Bone marrow smear; May-Grünwald-Giemsa/Pappenheim stain; cell of interest centered in the field
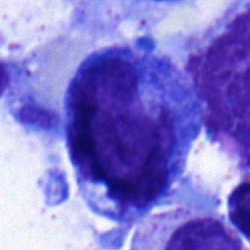 Q: What type of cell is this?
A: Progranulocyte.